Bone marrow aspirate smear:
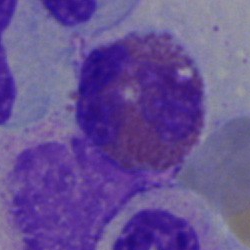Cell — eosinophilic granulocyte.